Bone marrow aspirate smear · May-Grünwald-Giemsa stain
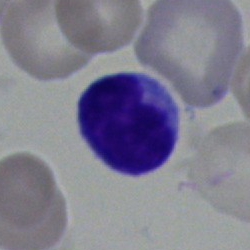
Morphological class = lymphocyte.